Bone marrow smear
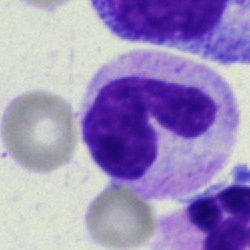
Morphology consistent with a band neutrophil.